Peripheral blood smear — 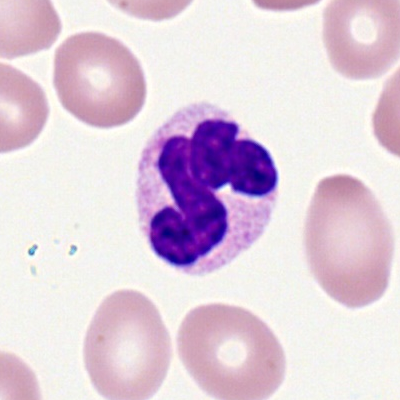 Morphology → polymorphonuclear neutrophil.